Bone marrow smear. Image size 250×250. Brightfield microscopy, 40× oil immersion — 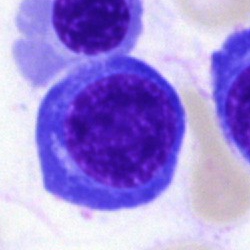

Showing a normoblast.